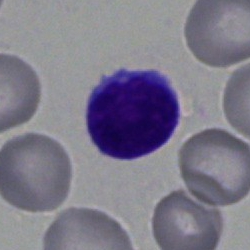

Bone marrow aspirate smear, cell at the center — lymphocyte.